Bone marrow smear.
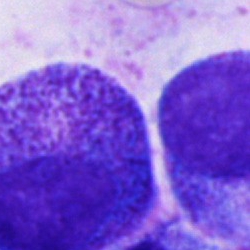

Morphology consistent with a progranulocyte.